MGG-stained. Bone marrow aspirate smear: 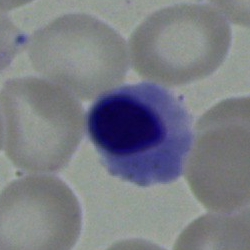 Classification — nucleated red blood cell.